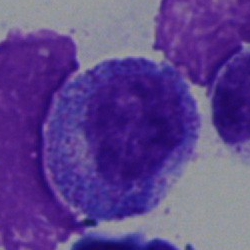
{"cell_type": "progranulocyte", "lineage": "myeloid"}